250 by 250 pixels. Bone marrow aspirate smear:
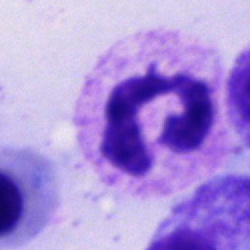Showing a polymorphonuclear neutrophil.